Bone marrow aspirate smear.
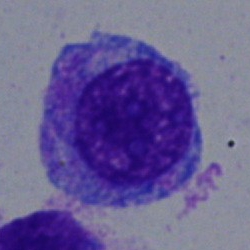
{"cell_type": "blast"}